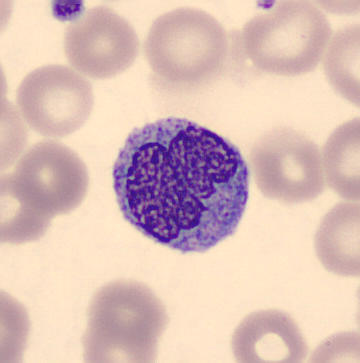Peripheral blood film. The classification is monocyte.